Bone marrow smear:
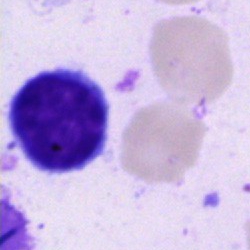
Classification = lymphocyte.